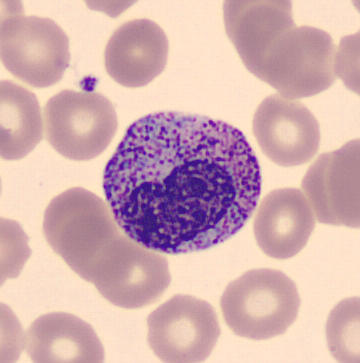 Preparation: Peripheral blood film.

Q: What type of cell is this?
A: A metamyelocyte.